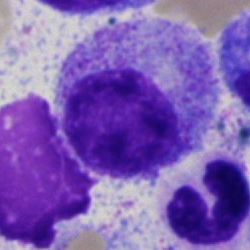 Morphology consistent with a progranulocyte.